40× objective, oil immersion; May-Grünwald-Giemsa stain; bone marrow aspirate smear
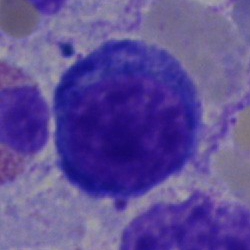Impression → normoblast.